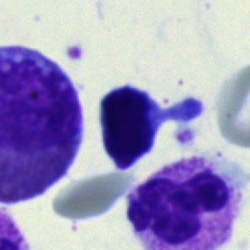
Bone marrow smear showing a lymphocyte.